400×400 px; peripheral blood film
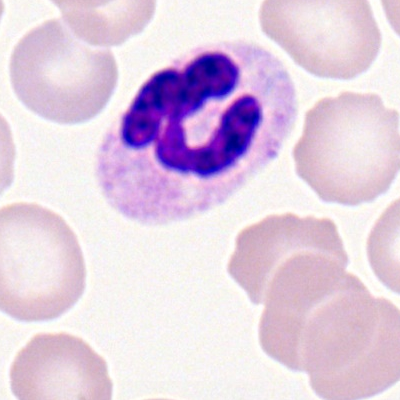

Q: What cell is this?
A: This is a neutrophil (segmented).